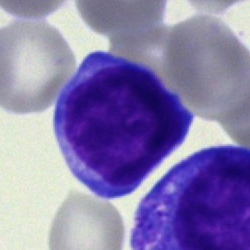 Q: What type of cell is this?
A: This is a lymphocyte.